250 by 250 pixels. Bone marrow smear:
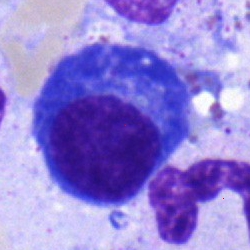Plasma cell.